Bone marrow smear: 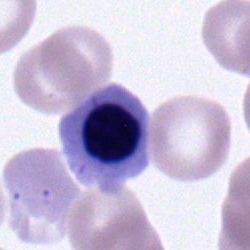
Impression → erythroblast.